Bone marrow aspirate smear. Cropped around one cell — 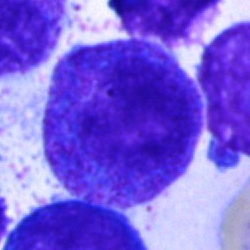 Specimen: bone marrow aspirate smear.
Cell: progranulocyte.
Lineage: myeloid.